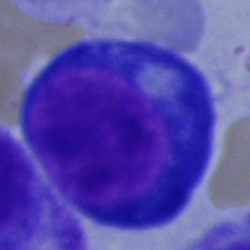
A proerythroblast on a bone marrow smear.